Peripheral blood film — 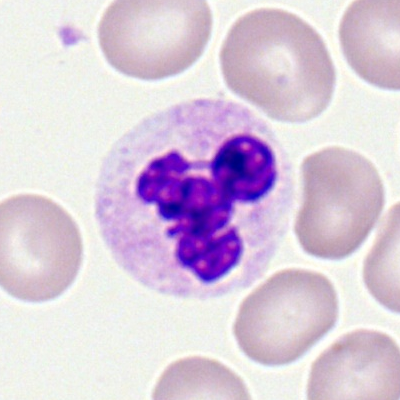 Showing a polymorphonuclear neutrophil.